Bone marrow smear: 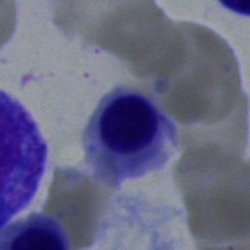
Q: What cell is this?
A: Nucleated red blood cell.